Bone marrow aspirate smear · 250×250: 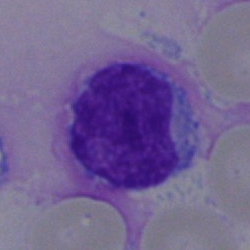

Q: Which cell type is shown here?
A: A lymphocyte.